Bone marrow smear — 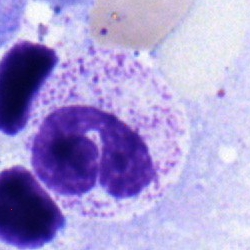
Classification — lymphocyte.